Bone marrow smear; cell of interest centered in the field.
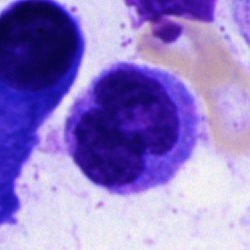

Morphology → monocyte.